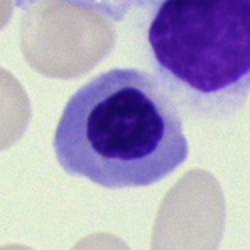
{"cell_type": "erythroblast", "lineage": "erythroid"}